250 by 250 pixels; bone marrow aspirate smear
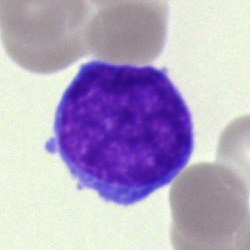

The classification is blast cell.